Bone marrow smear: 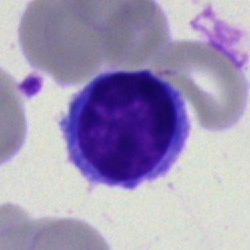Showing a lymphocyte.